Bone marrow smear: 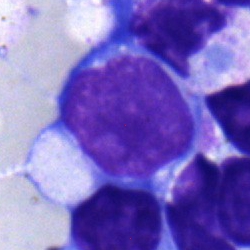Q: What cell is this?
A: A lymphocyte.